Bone marrow smear.
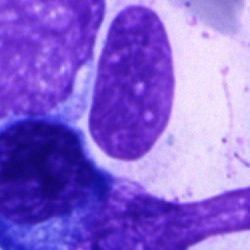
The cell type is artefact.